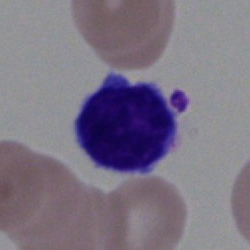
Morphological class = lymphocyte.